Bone marrow smear.
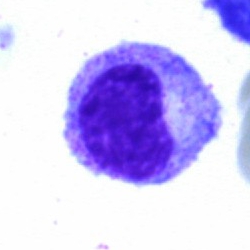Specimen: bone marrow smear.
Cell type: metamyelocyte.
Lineage: myeloid.